Pappenheim-stained. Bone marrow smear
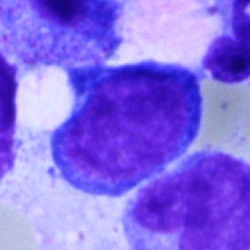Morphology consistent with a proerythroblast.